Bone marrow smear
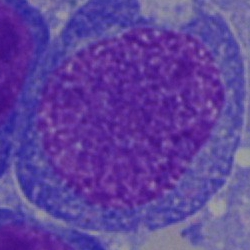Q: What is shown here?
A: It is a blast.